Bone marrow smear. 40× oil immersion: 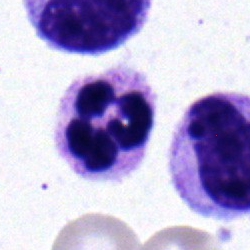
Specimen: bone marrow aspirate smear.
Morphological class: polymorphonuclear neutrophil.
Lineage: myeloid.